40× oil immersion. Bone marrow aspirate smear. Pappenheim-stained — 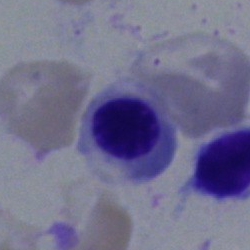

Specimen: bone marrow aspirate smear.
Classification: nucleated red cell.